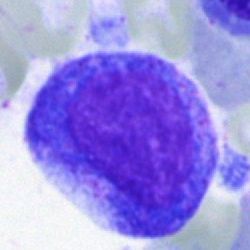
Specimen: bone marrow aspirate smear.
Cell type: promyelocyte.
Lineage: myeloid.